100× objective, oil immersion. Peripheral blood smear
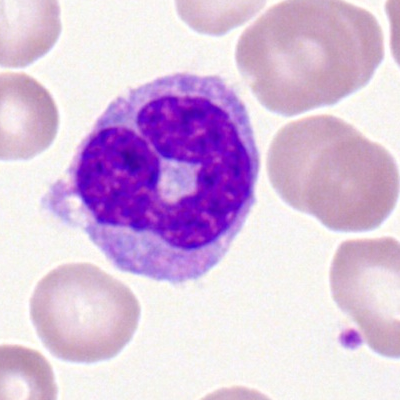

Q: What type of cell is this?
A: It is a monocyte.